Bone marrow smear: 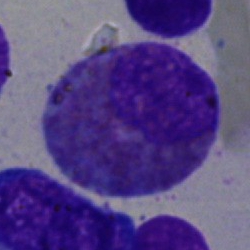
Morphological class = eosinophilic granulocyte.